Bone marrow smear
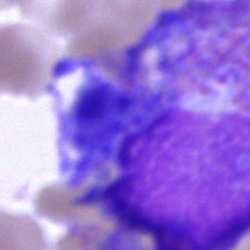 Unidentifiable cell.